40× objective, oil immersion · bone marrow smear.
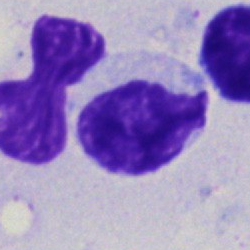 Cell = unidentifiable cell.